Image size 250×250 · bone marrow smear.
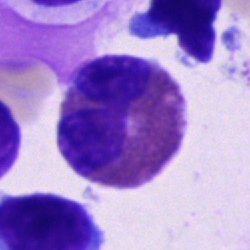An eosinophil.